Bone marrow aspirate smear; brightfield microscopy, 40× oil immersion; MGG-stained — 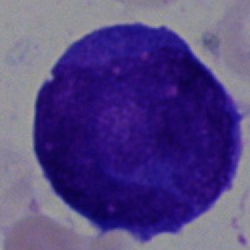

Impression → blast.